Bone marrow aspirate smear.
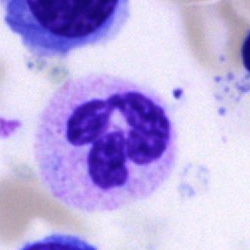Showing a segmented neutrophil.